Bone marrow aspirate smear: 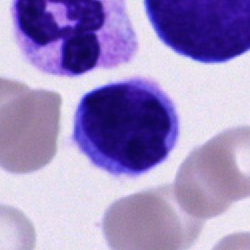

Unidentifiable cell.